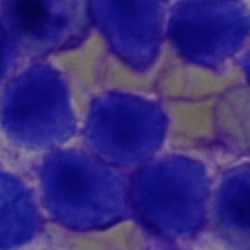
Morphology → lymphocyte.